Bone marrow aspirate smear
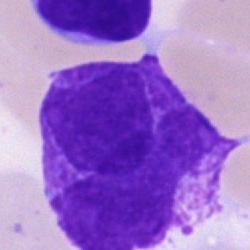 The morphological class is blast.